Brightfield, 40× oil-immersion objective · bone marrow smear: 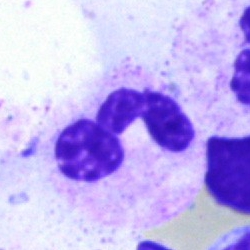 Neutrophil (segmented).